Bone marrow smear
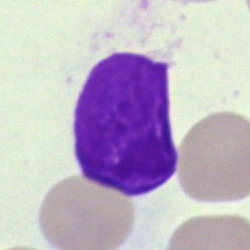
{"cell_type": "artefact"}